Bone marrow smear · single-cell crop · image size 250×250.
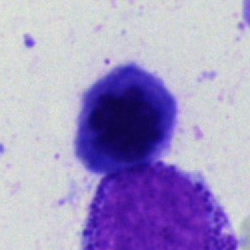

Morphology — erythroblast.